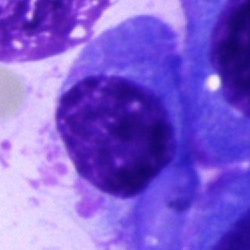

Plasma cell.